Bone marrow aspirate smear: 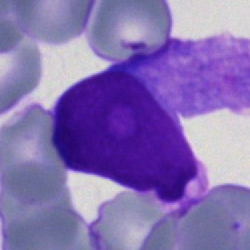
Morphology consistent with a blast cell.